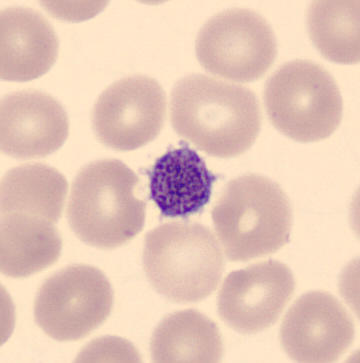

A thrombocyte on a peripheral blood smear.